Bone marrow aspirate smear — 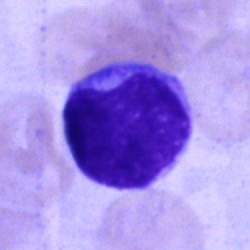

Cell type — blast.